Single-cell crop. Bone marrow aspirate smear.
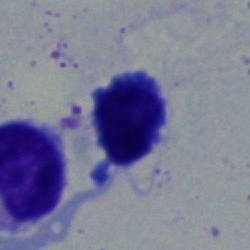Q: Which cell type is shown here?
A: Lymphocyte.